Bone marrow aspirate smear — 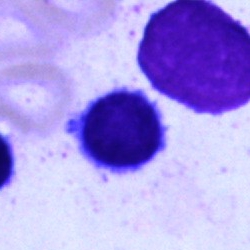
Q: What is shown here?
A: It is an artifact.